Bone marrow smear
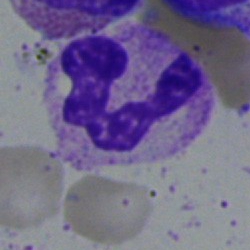Showing a polymorphonuclear neutrophil.